Bone marrow aspirate smear. 40× objective, oil immersion:
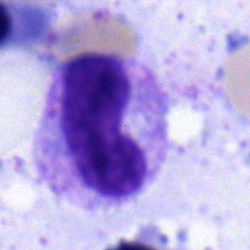

Impression → stab cell.